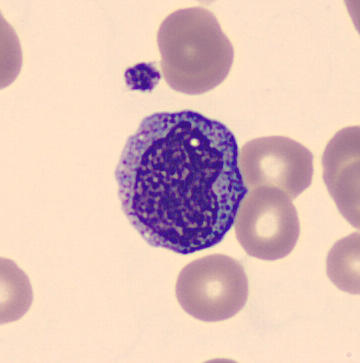

Peripheral blood smear.
Classification: myelocyte.